Bone marrow smear · cropped around one cell
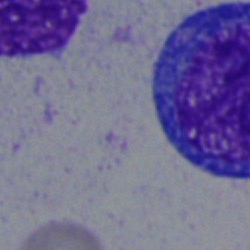

Cell = blast cell.